Bone marrow smear; field centered on one cell:
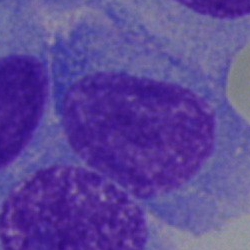 Q: What is shown here?
A: This is a plasmacyte.